Bone marrow aspirate smear; MGG-stained; field centered on one cell:
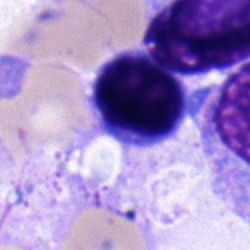Cell type — lymphocyte.